Single-cell crop; bone marrow aspirate smear
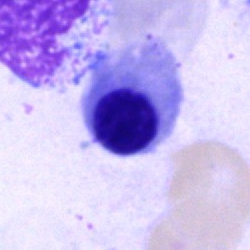
Q: Which cell type is shown here?
A: It is an erythroblast.